Peripheral blood film; 100× objective, oil immersion.
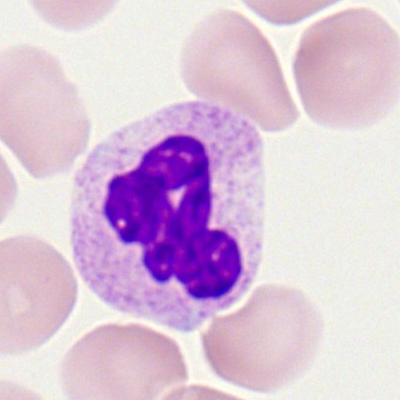

A polymorphonuclear neutrophil.